Bone marrow smear · 40× objective, oil immersion · 250×250 px — 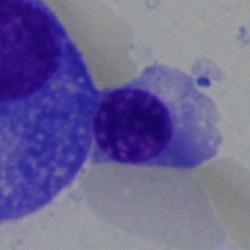Morphology → nucleated red cell.